Bone marrow aspirate smear
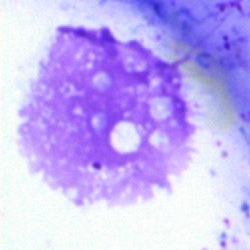
Specimen: bone marrow aspirate smear.
Classification: artifact.